Bone marrow smear
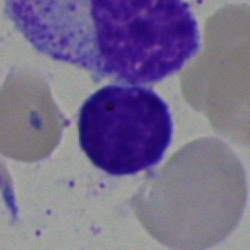 Classification = lymphocyte.